Bone marrow smear · field centered on one cell:
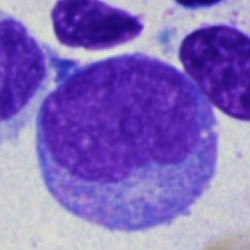 Specimen: bone marrow aspirate smear.
Morphological class: promyelocyte.
Lineage: myeloid.